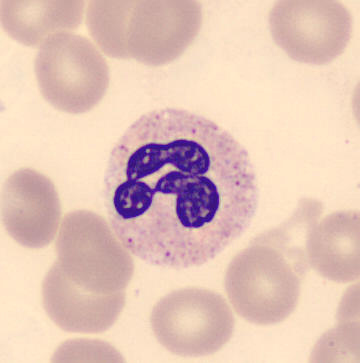
Morphology consistent with a neutrophil (segmented).